Bone marrow smear; cell of interest centered in the field; Pappenheim-stained — 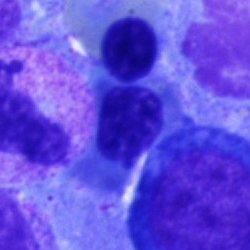

Classification — erythroblast.